Bone marrow smear. Image size 250×250
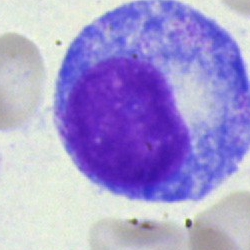Classification — promyelocyte.